400×400. Peripheral blood film: 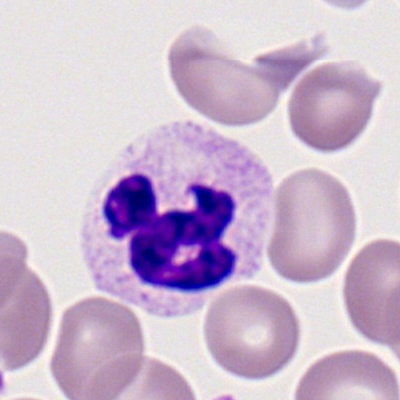
Polymorphonuclear neutrophil.